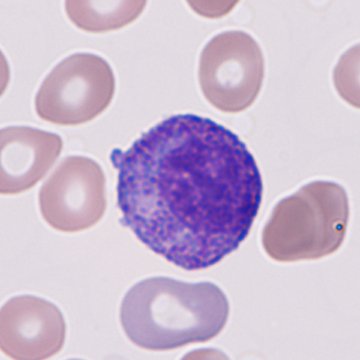
Morphological class — immature granulocyte (promyelocyte, myelocyte or metamyelocyte).